Peripheral blood smear: 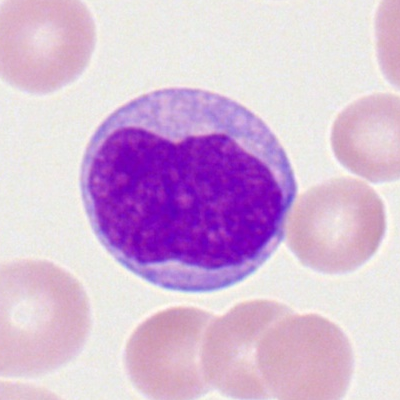
Showing a monocyte.